Bone marrow aspirate smear: 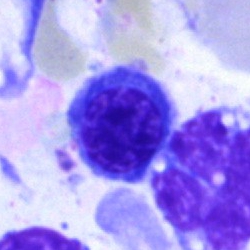

The cell shown is a normoblast.